Bone marrow aspirate smear — 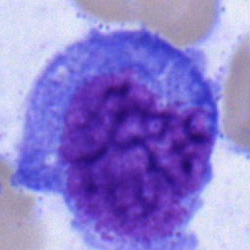

Q: What is the morphological classification of this cell?
A: A blast.